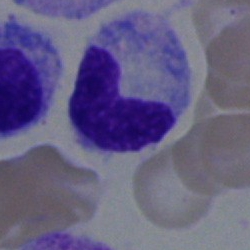
The classification is band-form neutrophil.